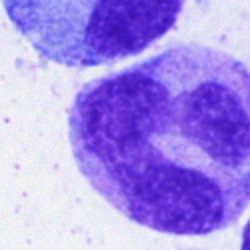 Specimen: bone marrow aspirate smear.
Cell: monocyte.
Lineage: myeloid.